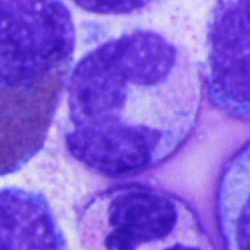
Cell: neutrophil (band).